Bone marrow aspirate smear; single-cell crop.
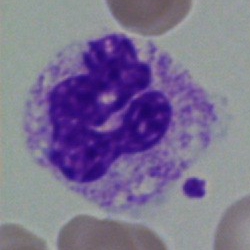The classification is polymorphonuclear neutrophil.